Bone marrow aspirate smear; MGG-stained; field centered on one cell.
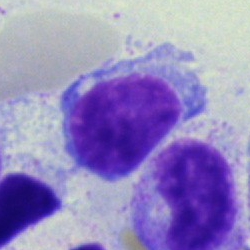
The cell shown is a lymphocyte.